250×250; bone marrow smear.
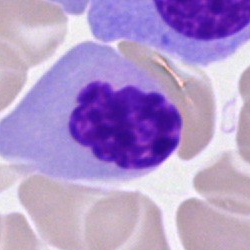 Cell — erythroblast.